Bone marrow aspirate smear · cell of interest centered in the field:
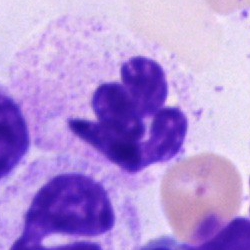

Showing a segmented neutrophil.